Bone marrow aspirate smear:
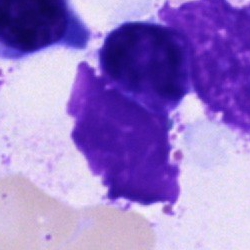
Classification: artifact.